Peripheral blood film — 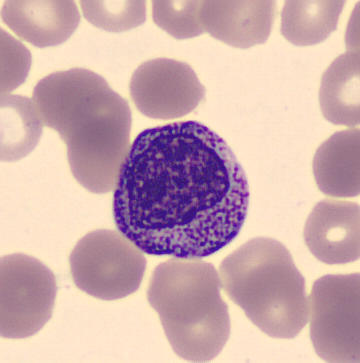

Identified as a myelocyte.